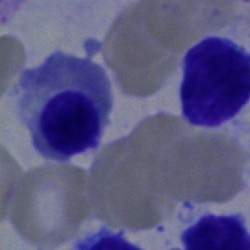

Showing a nucleated red blood cell.